May-Grünwald-Giemsa stain · bone marrow smear
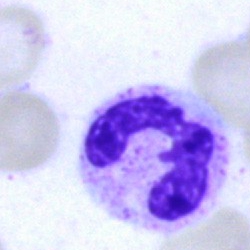

Morphological class = neutrophil (segmented).